40× oil immersion; 250 by 250 pixels; bone marrow smear: 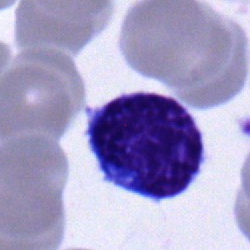

Impression — lymphocyte.